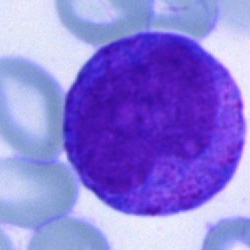 Bone marrow aspirate smear, cell at the center — progranulocyte.